Bone marrow smear; brightfield, 40× oil-immersion objective; May-Grünwald-Giemsa/Pappenheim stain — 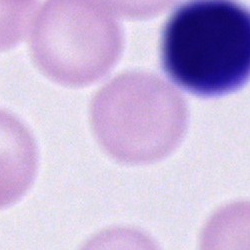The cell is unidentifiable cell.